Bone marrow aspirate smear: 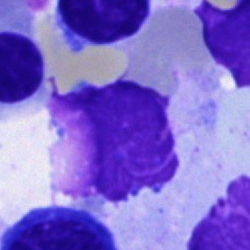

Impression → artifact.